Peripheral blood film · cropped around one cell · 360×363 px — 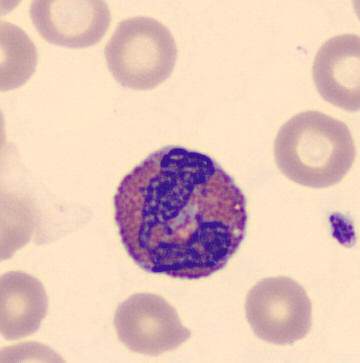Specimen: peripheral blood film.
Cell: eosinophilic granulocyte.
Lineage: myeloid.